Bone marrow aspirate smear.
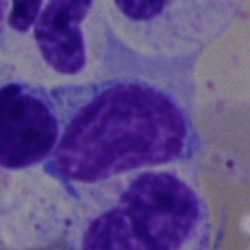The cell shown is a lymphocyte.